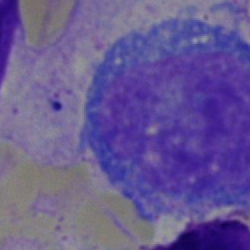 Blast.